Bone marrow aspirate smear
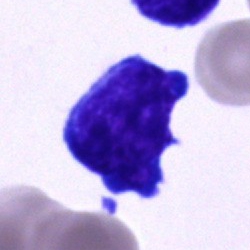
Q: What is shown here?
A: This is a blast.